Bone marrow smear: 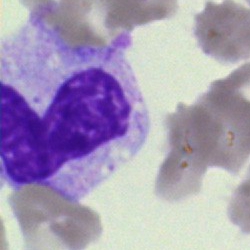 Cell: unidentifiable cell.